Cell of interest centered in the field. Bone marrow smear: 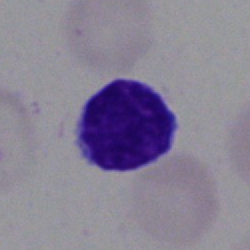 Lymphocyte.